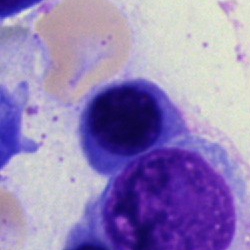

Single-cell crop from a bone marrow smear: erythroblast.